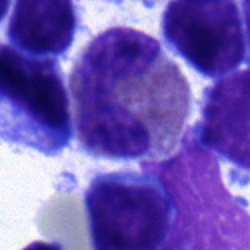

Single-cell crop from a bone marrow smear: stab cell.